Bone marrow smear · MGG-stained
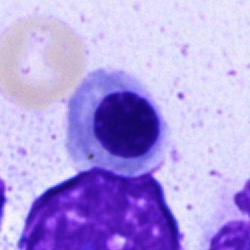
Q: What cell is this?
A: Nucleated red cell.